Bone marrow smear:
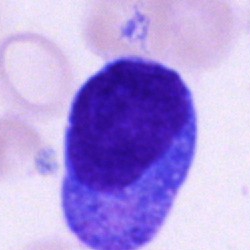Q: Identify the cell.
A: It is a promyelocyte.